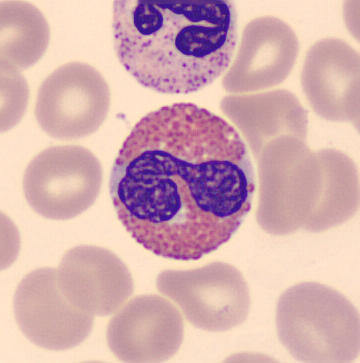

An eosinophilic granulocyte on a peripheral blood smear.